Bone marrow aspirate smear. 40× oil immersion: 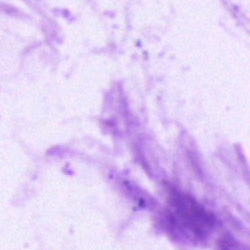
Q: What is shown here?
A: Artifact.